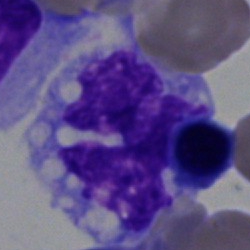

Q: What type of cell is this?
A: It is a monocyte.